Bone marrow smear. Field centered on one cell. 40× objective, oil immersion.
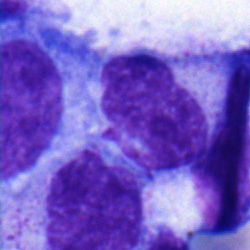
Morphology consistent with a progranulocyte.